Bone marrow smear · brightfield microscopy, 40× oil immersion · MGG-stained: 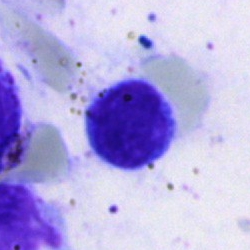 A lymphocyte.